Bone marrow smear. Cell of interest centered in the field — 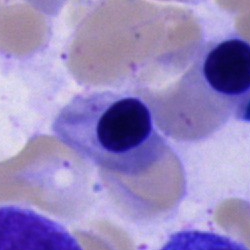A nucleated red blood cell.